Peripheral blood film — 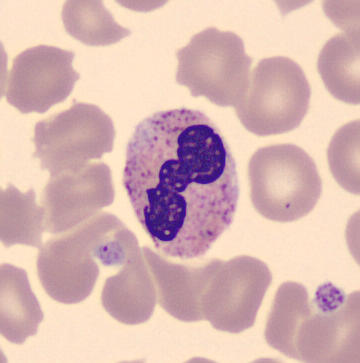The cell is band-form neutrophil.